MGG-stained · 250×250 px · bone marrow aspirate smear — 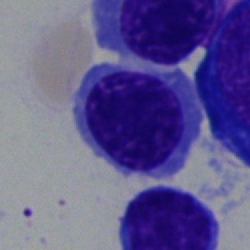

An erythroblast.